Cell of interest centered in the field · bone marrow smear: 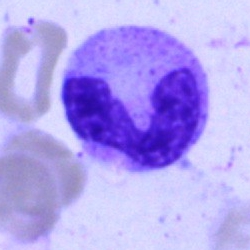

Q: What is the morphological classification of this cell?
A: This is a band neutrophil.